40× oil immersion · 250×250 · bone marrow smear: 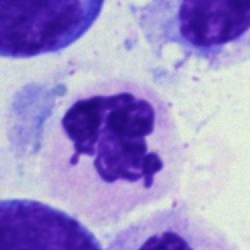

Specimen: bone marrow aspirate smear.
Morphological class: segmented neutrophil.